Bone marrow aspirate smear: 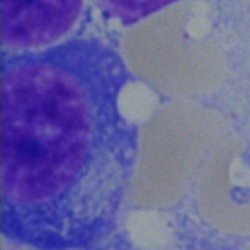

Specimen: bone marrow aspirate smear.
Morphological class: plasma cell.
Lineage: lymphoid.